Bone marrow smear: 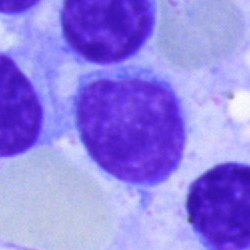

This is a lymphocyte.